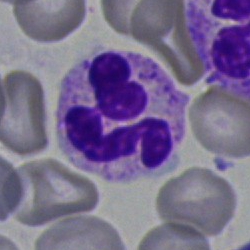Single-cell crop from a bone marrow smear: polymorphonuclear neutrophil.